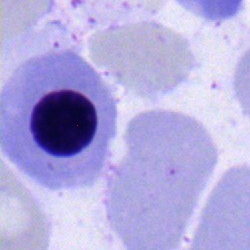 Specimen: bone marrow smear.
Cell type: nucleated red cell.
Lineage: erythroid.